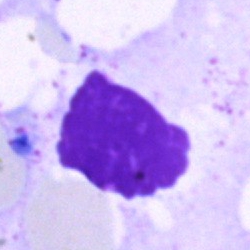
Q: What is shown here?
A: An artefact.